Field centered on one cell; bone marrow smear; May-Grünwald-Giemsa/Pappenheim stain
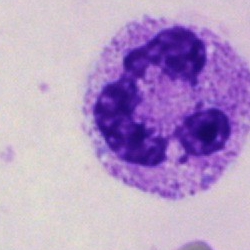The cell shown is a polymorphonuclear neutrophil.